Bone marrow smear
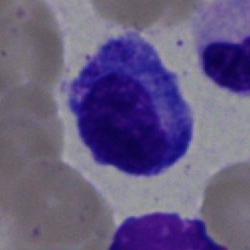Q: What cell is this?
A: This is a promyelocyte.